Bone marrow aspirate smear.
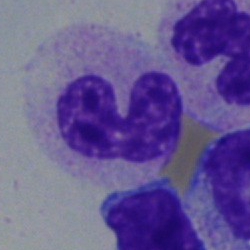 Morphological class = band-form neutrophil.